Bone marrow aspirate smear — 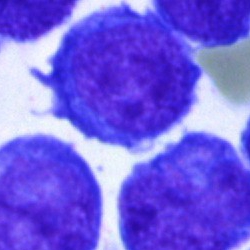

Classification: blast.